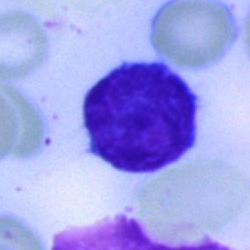
Specimen: bone marrow smear.
Morphological class: lymphocyte.
Lineage: lymphoid.